Bone marrow aspirate smear. 250 by 250 pixels — 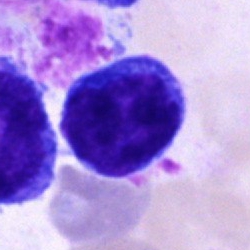 Classification: blast.